Bone marrow aspirate smear: 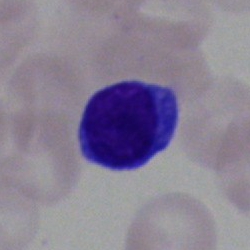
Q: What cell is this?
A: A lymphocyte.